Bone marrow smear.
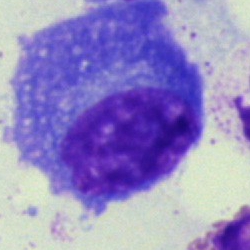
Classification — plasmacyte.